400×400 px; peripheral blood smear: 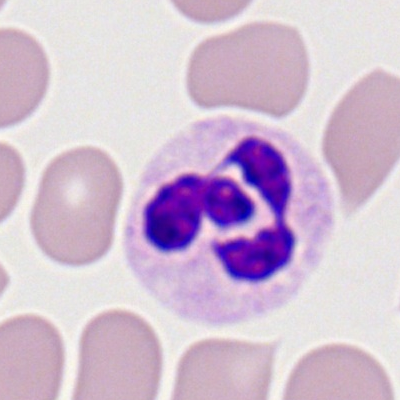Impression → neutrophil (segmented).